MGG-stained. Bone marrow smear — 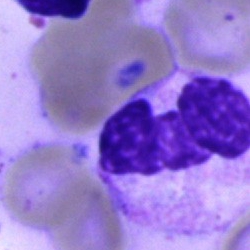
Morphological class: segmented neutrophil.